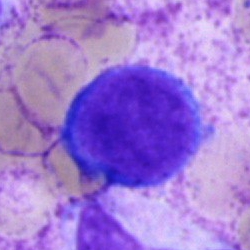 Classification: blast cell.